Bone marrow smear — 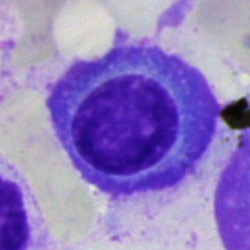
Classification = plasmacyte.